Bone marrow smear.
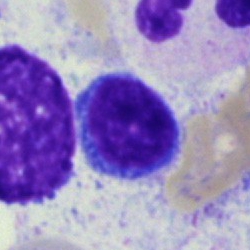 The classification is lymphocyte.